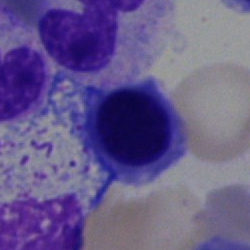
Morphology — normoblast.